Field centered on one cell. Bone marrow smear. Brightfield microscopy, 40× oil immersion
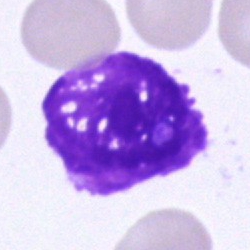
Q: What is shown here?
A: This is an artifact.